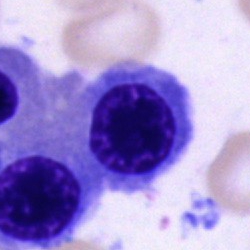Impression — erythroblast.